May-Grünwald-Giemsa/Pappenheim stain; bone marrow smear — 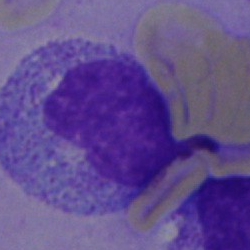The cell type is myelocyte.